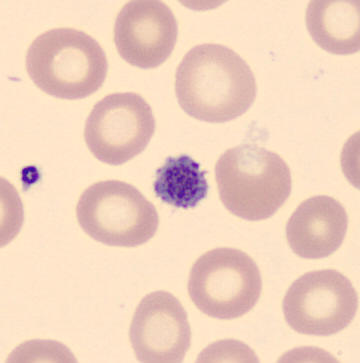

{"cell_type": "thrombocyte"}